Bone marrow smear:
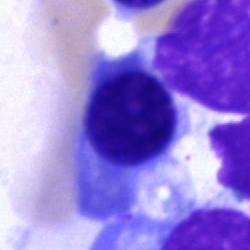
Impression — normoblast.